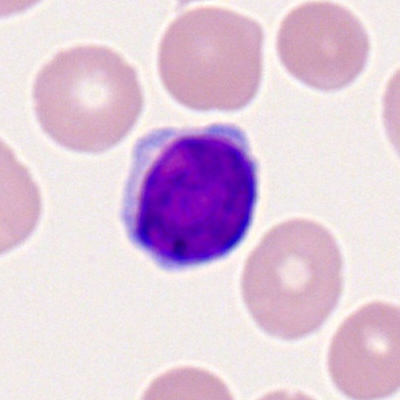
Morphological class — typical lymphocyte.